Bone marrow smear:
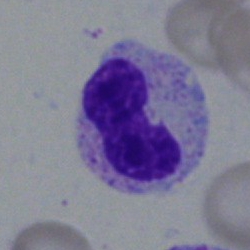

This is a stab cell.